May-Grünwald-Giemsa stain · 40× oil immersion · bone marrow smear — 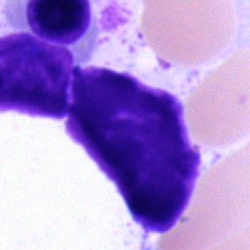The cell shown is an artifact.